Pappenheim-stained. Brightfield microscopy, 40× oil immersion. Bone marrow aspirate smear — 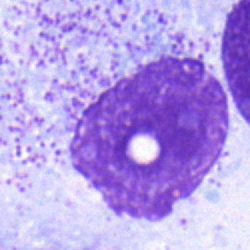Impression → myelocyte.